Bone marrow smear — 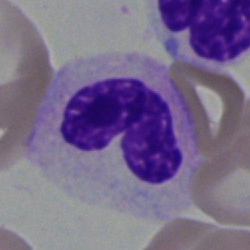 Q: Identify the cell.
A: Neutrophil (band).